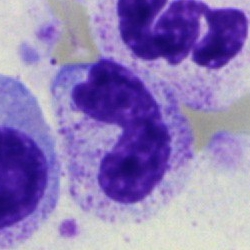Bone marrow aspirate smear, cell at the center — stab cell.